Peripheral blood smear:
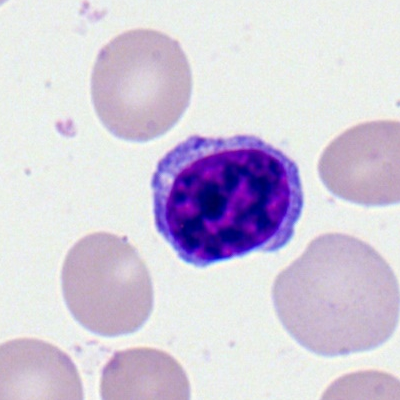Specimen: peripheral blood film.
Morphological class: lymphocyte.
Lineage: lymphoid.